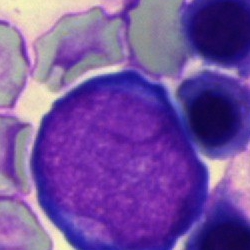

Pronormoblast.